Bone marrow smear: 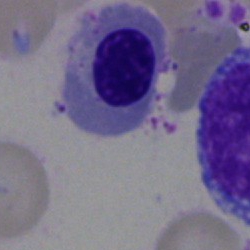

Q: Identify the cell.
A: It is an erythroblast.